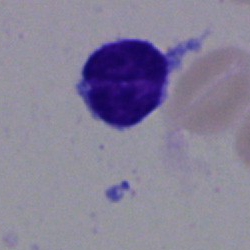
Impression — lymphocyte.